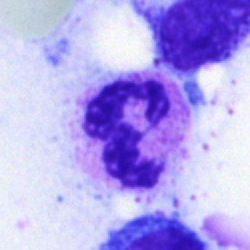

Specimen: bone marrow aspirate smear.
Classification: polymorphonuclear neutrophil.
Lineage: myeloid.